Peripheral blood smear: 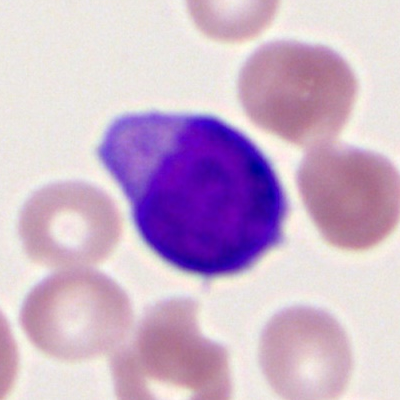 A myeloid blast.